Bone marrow smear · image size 250×250
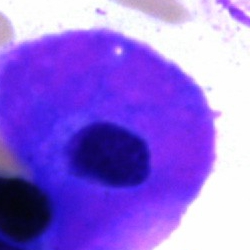 The morphological class is artefact.